Bone marrow aspirate smear:
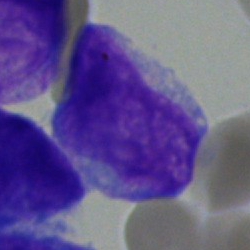
Morphology consistent with a blast.